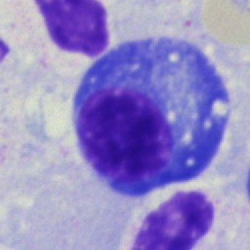Morphology consistent with a plasma cell.